Bone marrow aspirate smear; image size 250×250: 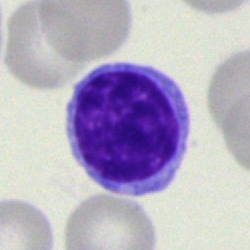
Specimen: bone marrow smear.
Cell type: lymphocyte.
Lineage: lymphoid.